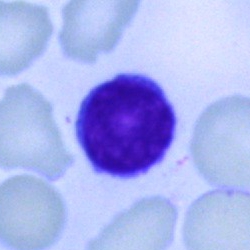Specimen: bone marrow aspirate smear.
Cell type: lymphocyte.
Lineage: lymphoid.